Bone marrow aspirate smear — 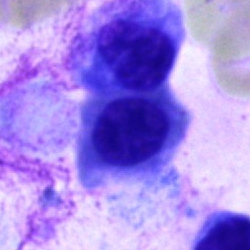

Q: Which cell type is shown here?
A: It is a nucleated red cell.